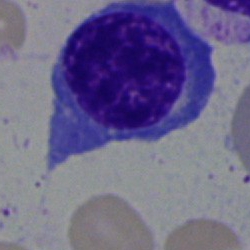
Morphological class = nucleated red blood cell.